Peripheral blood smear
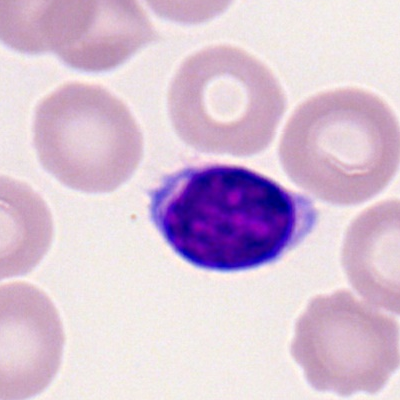
Showing a typical lymphocyte.